Bone marrow smear; 250×250.
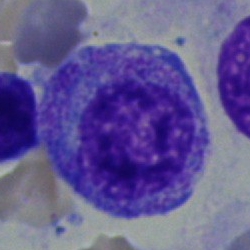Q: What type of cell is this?
A: It is a myelocyte.